Bone marrow smear
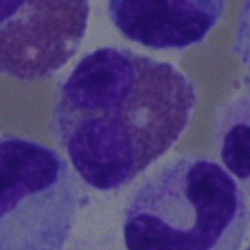Q: What is the morphological classification of this cell?
A: Eosinophilic granulocyte.